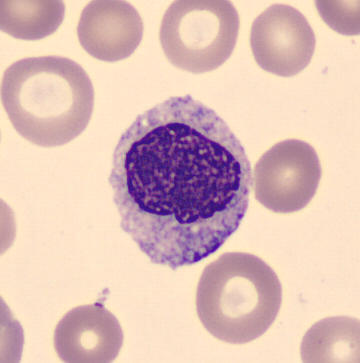

Preparation: 360×363 · May-Grünwald-Giemsa-stained · peripheral blood smear. The cell shown is a metamyelocyte.